Bone marrow smear:
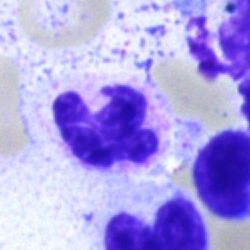Impression — neutrophil (segmented).